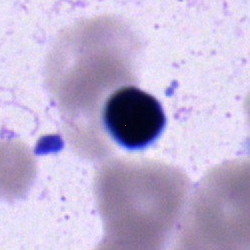
Impression → lymphocyte.